Brightfield microscopy, 40× oil immersion; bone marrow smear; field centered on one cell
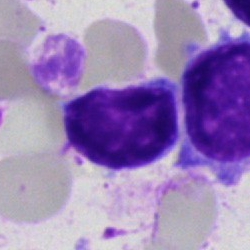

The cell shown is a lymphocyte.